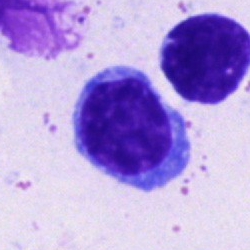
Cell = lymphocyte.